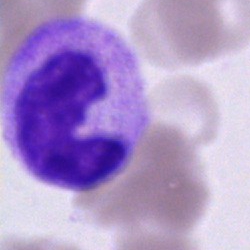

The cell shown is a band-form neutrophil.